250 by 250 pixels · cell of interest centered in the field · bone marrow aspirate smear — 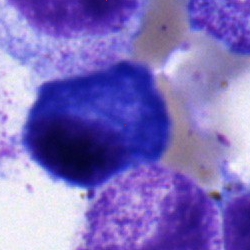 The cell shown is a plasmacyte.